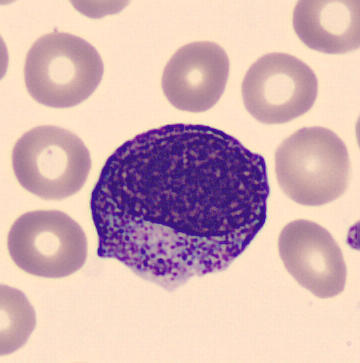
Cell type = progranulocyte.
Acquisition: Peripheral blood film.